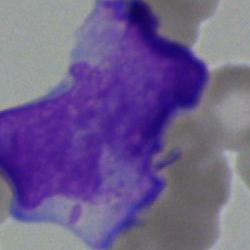 Bone marrow smear showing a blast cell.